Bone marrow aspirate smear.
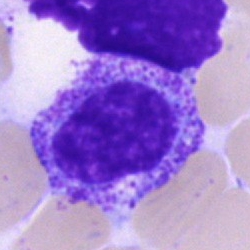

Impression → myelocyte.